May-Grünwald-Giemsa stain; bone marrow aspirate smear:
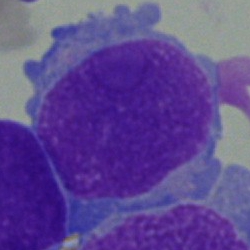
Q: What is shown here?
A: This is a blast.